Bone marrow aspirate smear: 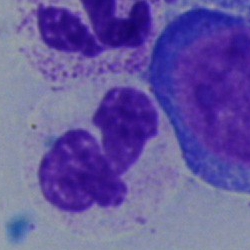
Classification: segmented neutrophil.